Bone marrow aspirate smear; MGG-stained; image size 250×250 — 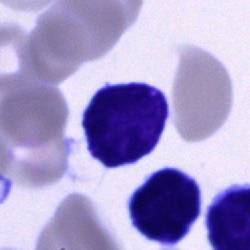

Cell: lymphocyte.